Bone marrow aspirate smear. Cell of interest centered in the field: 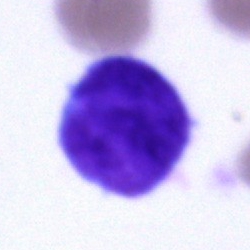The morphological class is blast cell.